Bone marrow aspirate smear.
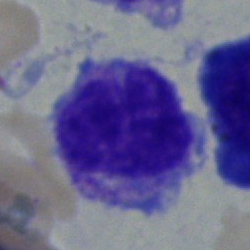
Cell at the center identified as a monocyte.